Bone marrow aspirate smear
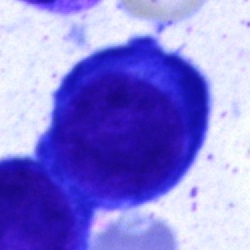
Cell type = proerythroblast.